Bone marrow aspirate smear — 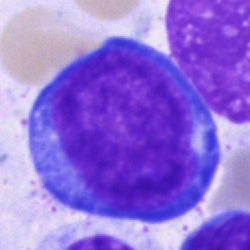
Specimen: bone marrow smear.
Morphological class: proerythroblast.
Lineage: erythroid.